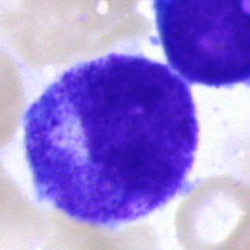Morphology → promyelocyte.